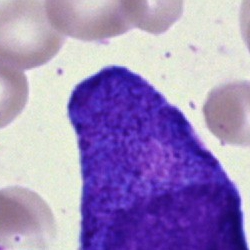Cell type = promyelocyte.